Peripheral blood smear.
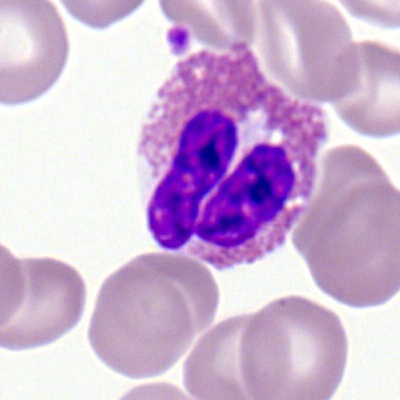
Morphology → eosinophilic granulocyte.